Bone marrow aspirate smear. 40× oil immersion.
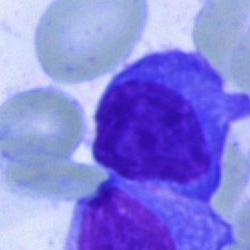

The cell shown is a plasmacyte.